May-Grünwald-Giemsa/Pappenheim stain. Brightfield microscopy, 40× oil immersion. Bone marrow smear: 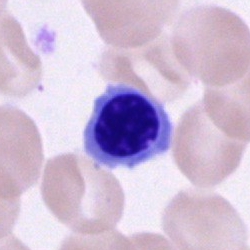 {"cell_type": "normoblast"}